Bone marrow aspirate smear:
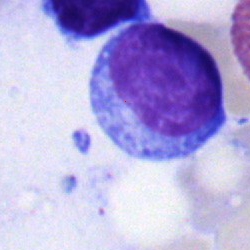 Morphology — lymphocyte.